Bone marrow aspirate smear:
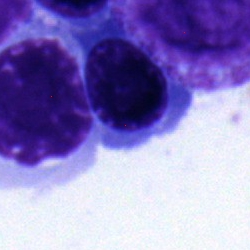 Morphological class = normoblast.